Bone marrow aspirate smear · May-Grünwald-Giemsa stain.
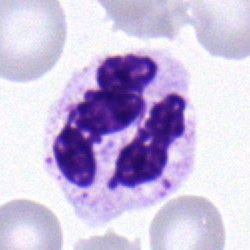

Morphology — polymorphonuclear neutrophil.